Bone marrow aspirate smear
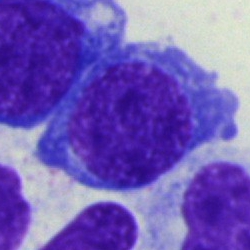
Morphology consistent with an erythroblast.